Bone marrow aspirate smear: 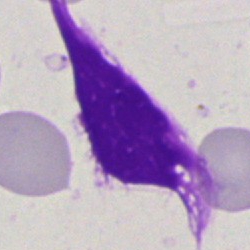

Morphology consistent with an artifact.